Peripheral blood film; single-cell crop; brightfield, 100× oil-immersion objective — 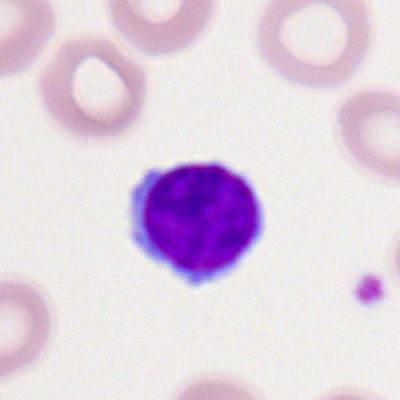

Classification = typical lymphocyte.